Bone marrow aspirate smear: 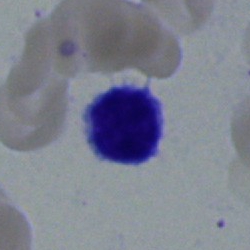Q: Which cell type is shown here?
A: A lymphocyte.